Bone marrow smear · brightfield, 40× oil-immersion objective · May-Grünwald-Giemsa/Pappenheim stain:
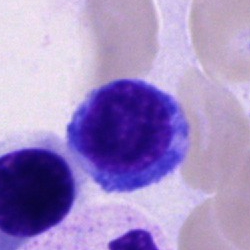 Showing a normoblast.